Bone marrow smear
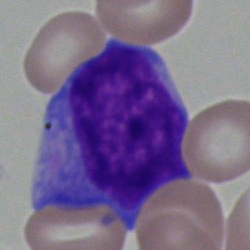Q: Identify the cell.
A: This is a blast.